Image size 250×250; bone marrow aspirate smear.
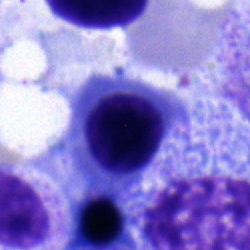Q: What cell is this?
A: Erythroblast.